Bone marrow aspirate smear — 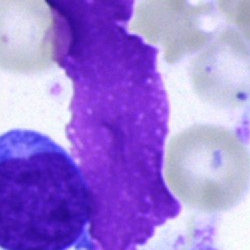
Morphological class — artifact.